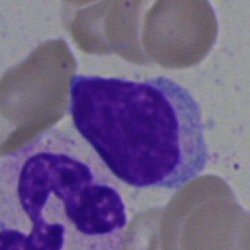
Bone marrow smear showing a lymphocyte.